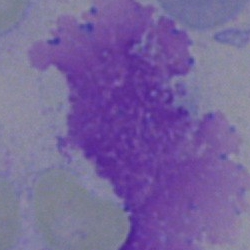 Q: What is shown here?
A: This is an artifact.